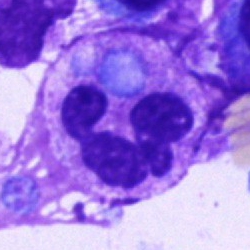Impression → neutrophil (segmented).